Bone marrow smear: 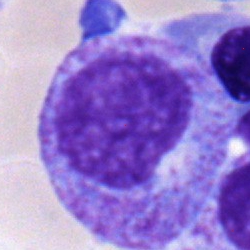Cell — myelocyte.